Romanowsky-stained; peripheral blood smear.
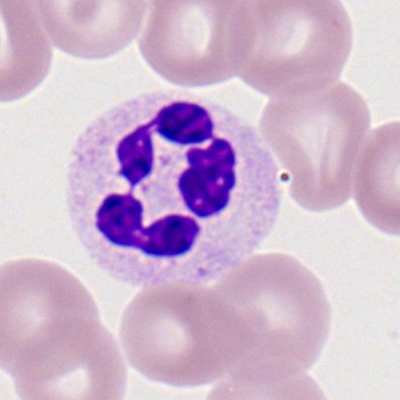 Q: Identify the cell.
A: A segmented neutrophil.